May-Grünwald-Giemsa stain · bone marrow aspirate smear: 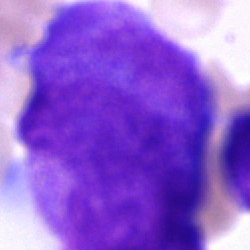
Specimen: bone marrow smear.
Cell type: blast cell.